Bone marrow aspirate smear.
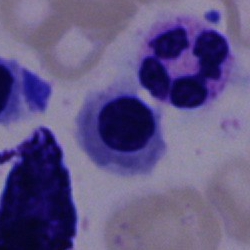

Q: What cell is this?
A: Nucleated red blood cell.